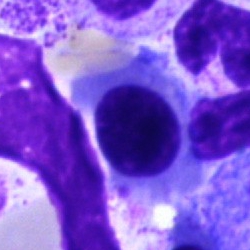

Q: What type of cell is this?
A: A nucleated red blood cell.